Peripheral blood smear: 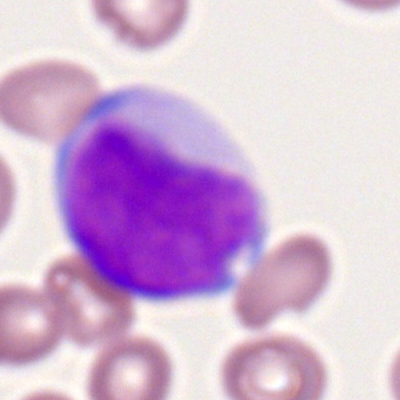
Morphological class = myeloid blast.